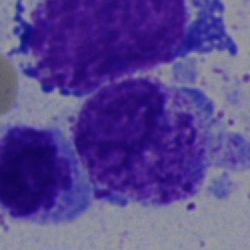Specimen: bone marrow smear.
Cell: polymorphonuclear neutrophil.
Lineage: myeloid.